Bone marrow smear. Cell of interest centered in the field: 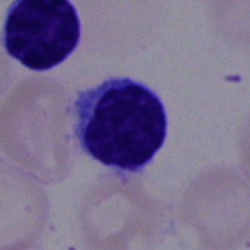Classification = lymphocyte.